Bone marrow aspirate smear; May-Grünwald-Giemsa stain; 40× oil immersion
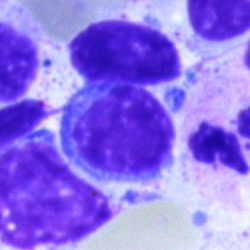

Cell type = lymphocyte.